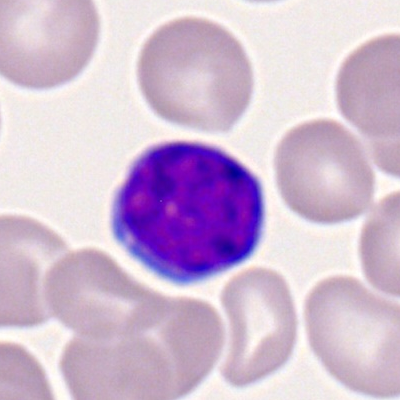

A lymphocyte on a peripheral blood smear.